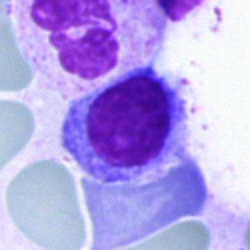Specimen: bone marrow aspirate smear.
Cell type: lymphocyte.
Lineage: lymphoid.